Bone marrow smear: 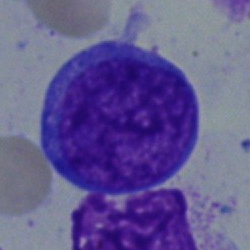
Specimen: bone marrow aspirate smear.
Classification: blast.